Bone marrow smear: 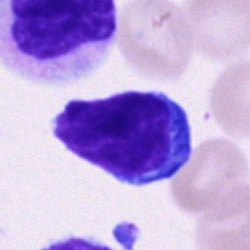

Impression → lymphocyte.